Bone marrow aspirate smear:
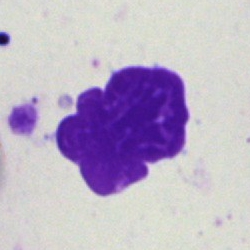
Morphology → artefact.